Bone marrow smear · cell of interest centered in the field · 250×250 px: 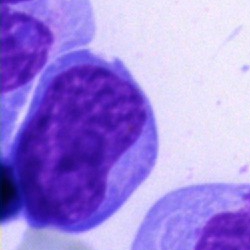

A blast cell.